Bone marrow aspirate smear · brightfield, 40× oil-immersion objective
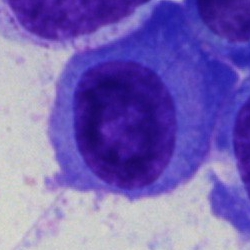 Specimen: bone marrow aspirate smear.
Classification: plasmacyte.
Lineage: lymphoid.